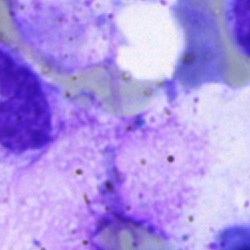
Impression — artifact.